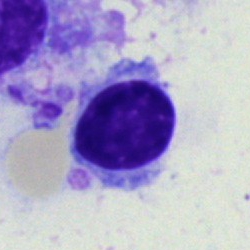
Q: Which cell type is shown here?
A: A lymphocyte.